Bone marrow smear; 250×250 px; Pappenheim-stained
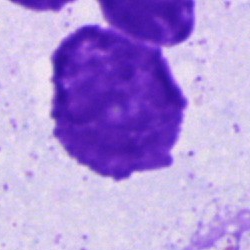 The morphological class is artifact.